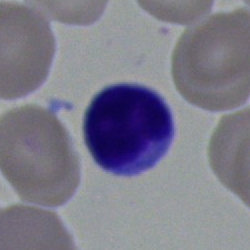
This is a lymphocyte.